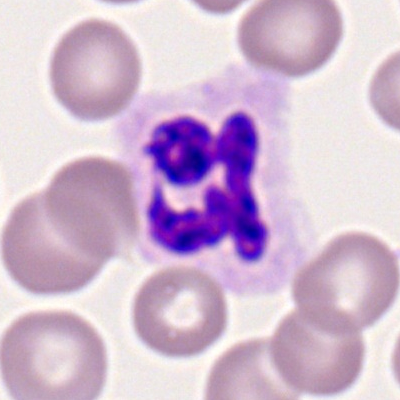

Q: What cell is this?
A: This is a segmented neutrophil.